250 by 250 pixels · bone marrow aspirate smear.
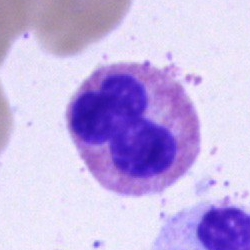Eosinophil.